May Grünwald-Giemsa stain. Peripheral blood smear:
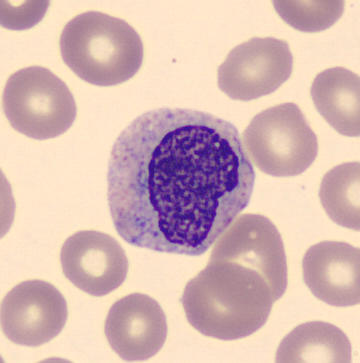

Specimen: peripheral blood smear.
Cell type: metamyelocyte.